250 by 250 pixels; bone marrow aspirate smear: 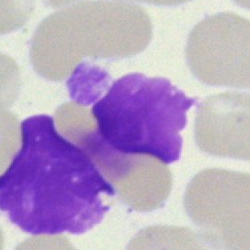Classification: Gumprecht shadow.